Bone marrow smear. Image size 250×250 — 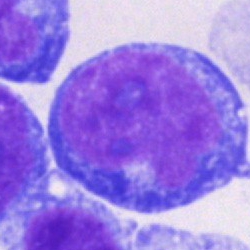
Morphology — blast.